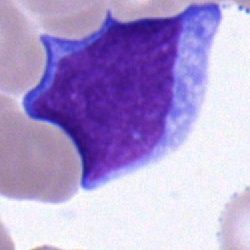

The morphological class is blast.